Brightfield, 100× oil-immersion objective · peripheral blood film — 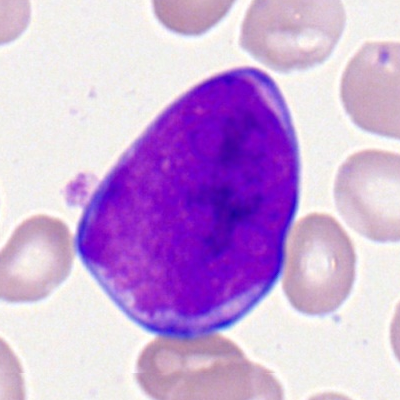

Q: What is shown here?
A: It is a myeloid blast.